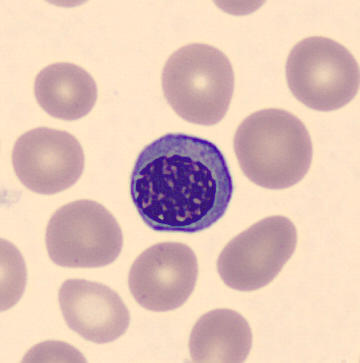
This is a normoblast. Cropped around one cell · image size 360×363 · peripheral blood smear.